May-Grünwald-Giemsa/Pappenheim stain · bone marrow smear.
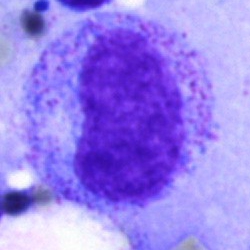

Q: Which cell type is shown here?
A: Myelocyte.